Peripheral blood smear: 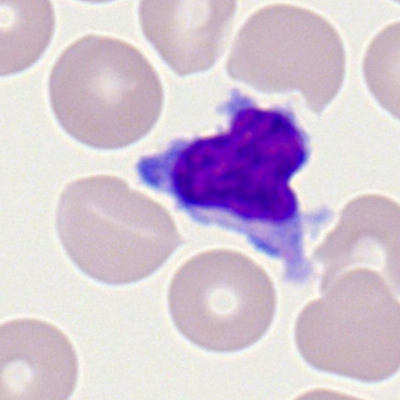Specimen: peripheral blood film.
Morphological class: lymphocyte.